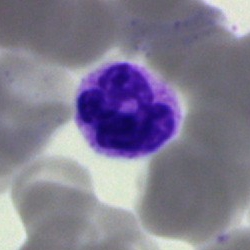Specimen: bone marrow aspirate smear.
Classification: segmented neutrophil.
Lineage: myeloid.